Bone marrow smear.
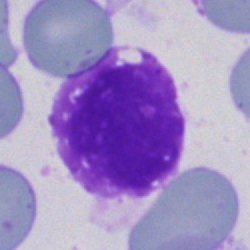
Cell at the center identified as an artefact.